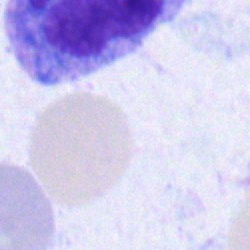 Q: What is the morphological classification of this cell?
A: A monocyte.